Single-cell crop · bone marrow smear
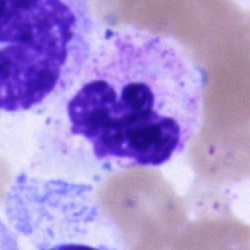

Morphology — polymorphonuclear neutrophil.